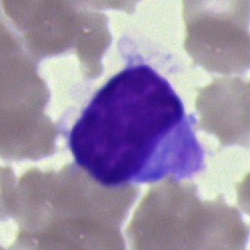
Morphological class: hairy cell.